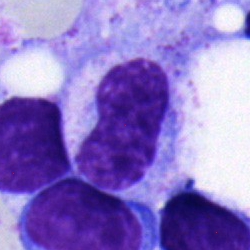A band neutrophil.